Brightfield, 40× oil-immersion objective · bone marrow smear: 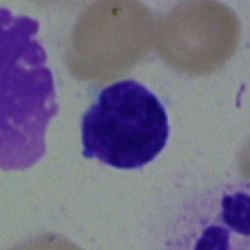Classification = lymphocyte.